Bone marrow aspirate smear; cropped around one cell.
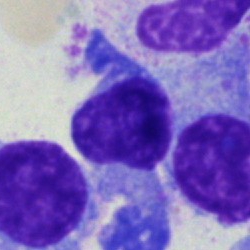

The cell shown is a lymphocyte.